Bone marrow smear
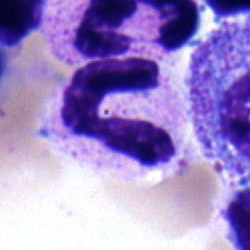
Q: What is the morphological classification of this cell?
A: This is a band neutrophil.